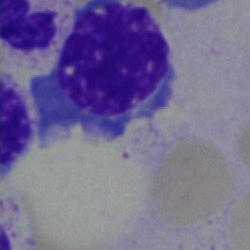
Bone marrow aspirate smear, cell at the center — erythroblast.